MGG-stained; bone marrow smear:
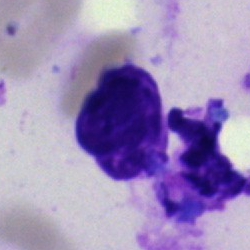 Q: What is shown here?
A: An artefact.